Brightfield microscopy, 40× oil immersion · bone marrow aspirate smear
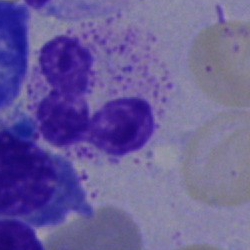
This is a polymorphonuclear neutrophil.